Bone marrow smear.
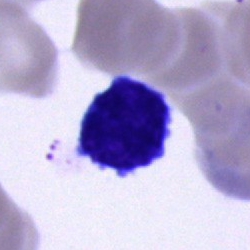The classification is lymphocyte.